Bone marrow aspirate smear: 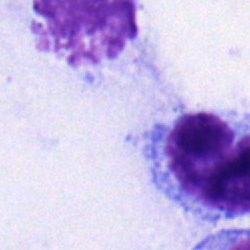Classification: lymphocyte.